Bone marrow aspirate smear — 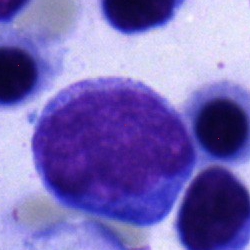This is a blast.